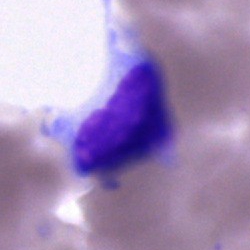
Bone marrow smear showing an unidentifiable cell.